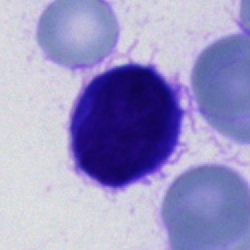Classification: unidentifiable cell.